May-Grünwald-Giemsa/Pappenheim stain · bone marrow smear · cropped around one cell
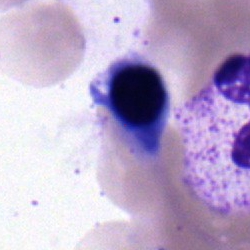
Classification: normoblast.